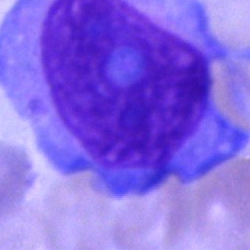
This is a blast.